Bone marrow smear: 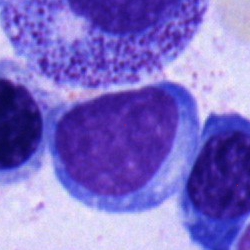Cell: lymphocyte.